Bone marrow smear
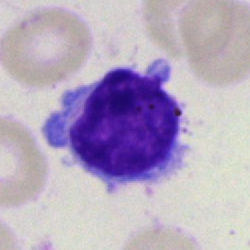 Q: What type of cell is this?
A: This is a lymphocyte.